Bone marrow aspirate smear. Brightfield, 40× oil-immersion objective.
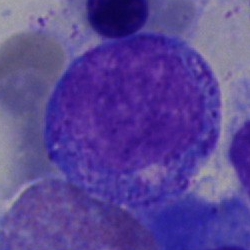Morphology → progranulocyte.